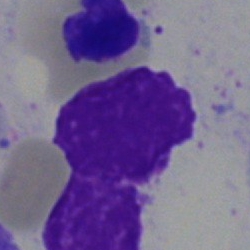 Q: What is shown here?
A: It is an artifact.